Bone marrow aspirate smear:
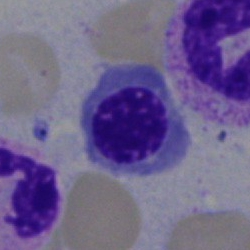Cell type: nucleated red cell.